Bone marrow aspirate smear · 250×250: 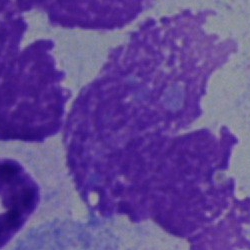
Morphological class = artifact.